250 by 250 pixels; bone marrow smear: 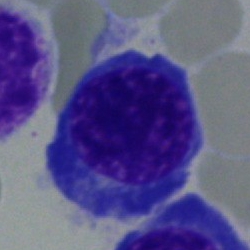{"cell_type": "proerythroblast"}